Bone marrow smear.
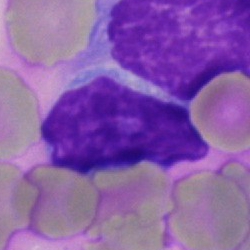 Morphological class — lymphocyte.